Bone marrow aspirate smear:
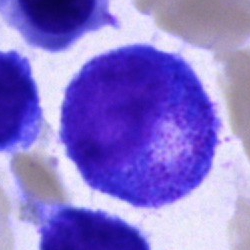
Morphological class — progranulocyte.